Bone marrow smear. 250×250 px
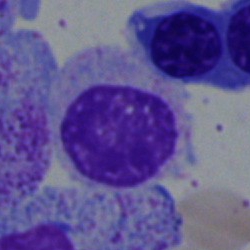
Morphology — myelocyte.